Bone marrow smear · 40× oil immersion: 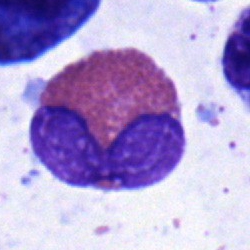The cell shown is an eosinophilic granulocyte.